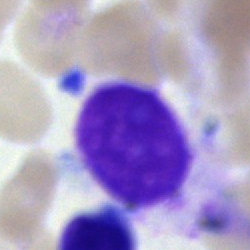 Impression → artefact.